Peripheral blood film
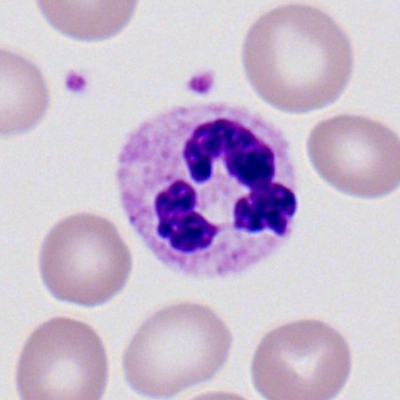
Polymorphonuclear neutrophil.